250×250 px. Bone marrow aspirate smear: 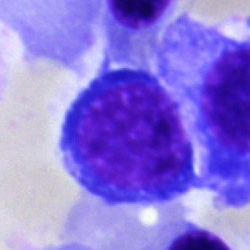

This is a nucleated red blood cell.